Cell of interest centered in the field · bone marrow smear: 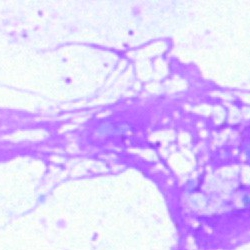Showing an artefact.